Bone marrow aspirate smear; 40× objective, oil immersion; image size 250×250 — 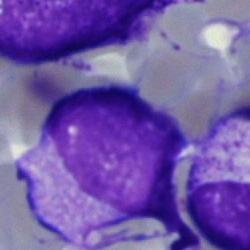

Specimen: bone marrow aspirate smear.
Cell type: artefact.